Bone marrow smear; field centered on one cell; 250 by 250 pixels
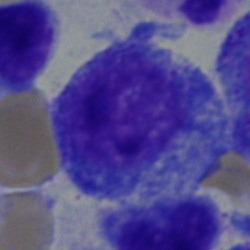

Morphological class = progranulocyte.